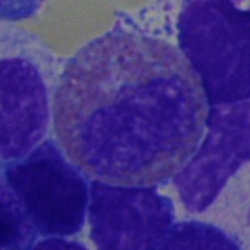

Classification — eosinophil.